Brightfield, 40× oil-immersion objective. Bone marrow smear.
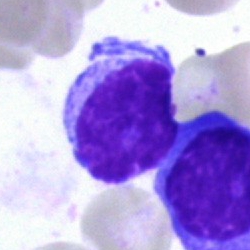
Impression → lymphocyte.